Bone marrow aspirate smear: 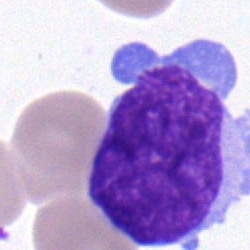
Q: What is shown here?
A: It is a blast.